Bone marrow aspirate smear:
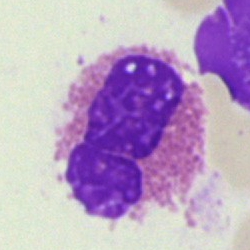Showing an eosinophil.